Bone marrow aspirate smear
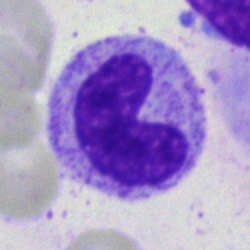The cell shown is a neutrophil (band).